Bone marrow smear
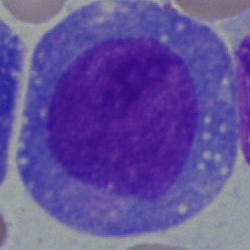 Classification = blast.